250 by 250 pixels; bone marrow smear.
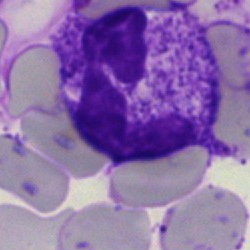 The cell type is polymorphonuclear neutrophil.